Bone marrow aspirate smear; brightfield microscopy, 40× oil immersion: 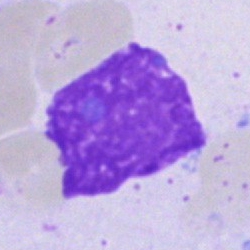

This is an artefact.